Peripheral blood film — 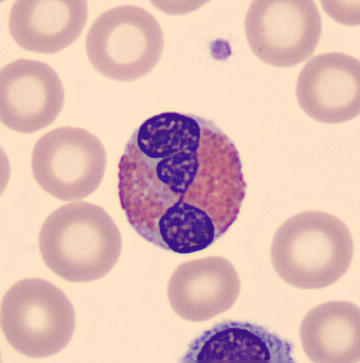
An eosinophil.